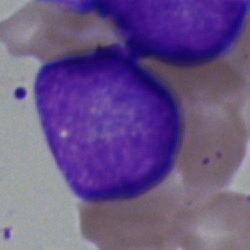Morphology → blast.